Cropped around one cell. Bone marrow aspirate smear.
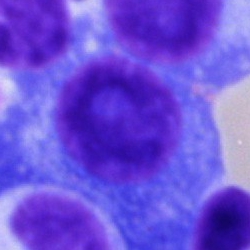
Cell type = plasma cell.